Bone marrow aspirate smear: 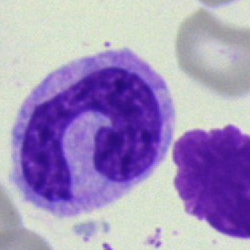Cell at the center identified as a monocyte.